Bone marrow aspirate smear. May-Grünwald-Giemsa stain — 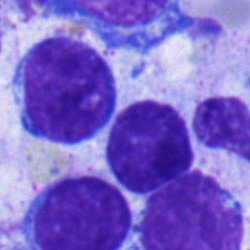
Specimen: bone marrow smear.
Morphological class: band-form neutrophil.
Lineage: myeloid.